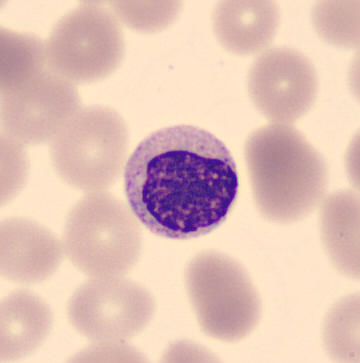

Q: Which cell type is shown here?
A: This is a myelocyte. Peripheral blood film.